Bone marrow smear: 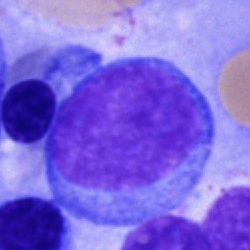

Cell type = blast.